Bone marrow smear; Pappenheim-stained — 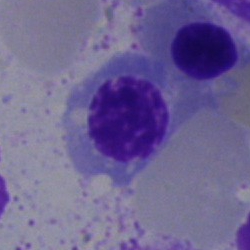 Classification = erythroblast.